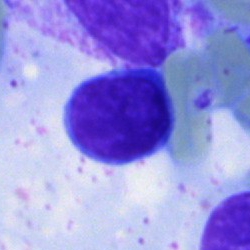The morphological class is lymphocyte.